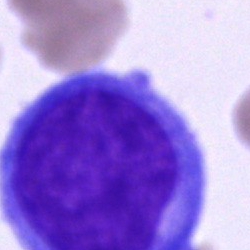Bone marrow smear showing a blast.